Single-cell crop; bone marrow smear; May-Grünwald-Giemsa/Pappenheim stain.
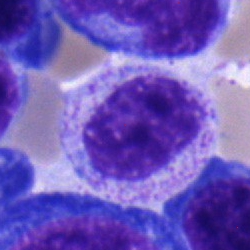Myelocyte.